Brightfield microscopy, 40× oil immersion. Bone marrow smear.
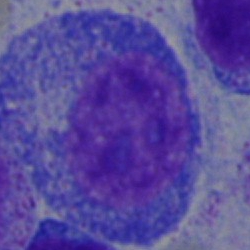 Classification = promyelocyte.